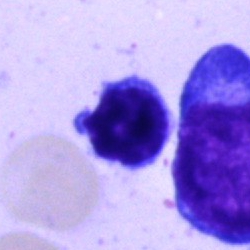 Q: What is shown here?
A: It is a lymphocyte.